Bone marrow aspirate smear: 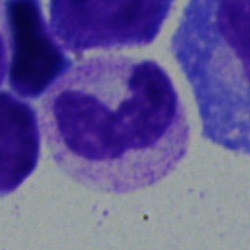

Specimen: bone marrow smear.
Classification: segmented neutrophil.